Bone marrow aspirate smear; cropped around one cell — 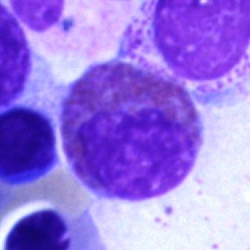
Cell at the center identified as an eosinophilic granulocyte.